Bone marrow smear — 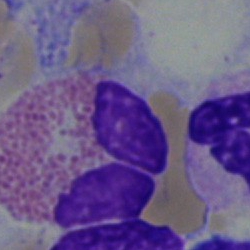

Cell at the center identified as an eosinophil.